Bone marrow aspirate smear.
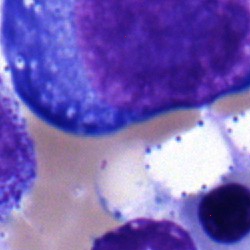
Morphology → proerythroblast.